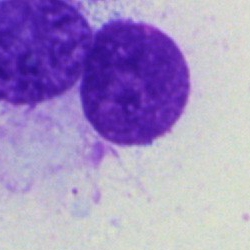 Cell = artifact.